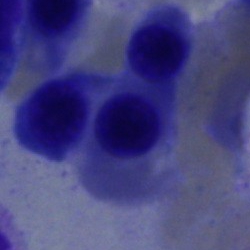

Specimen: bone marrow aspirate smear.
Cell type: normoblast.
Lineage: erythroid.